250×250. Bone marrow aspirate smear
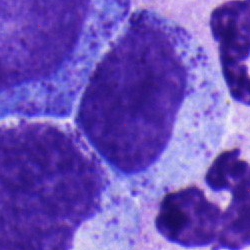Q: What is the morphological classification of this cell?
A: A myelocyte.